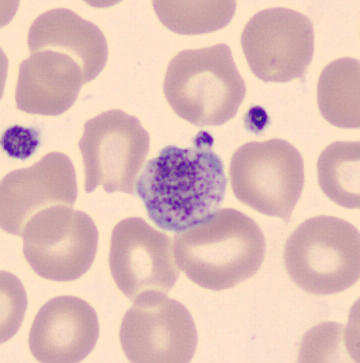 The cell type is platelet (thrombocyte). Image: Imaged on a CellaVision DM96 analyser · peripheral blood smear · image size 360×363.